Bone marrow aspirate smear:
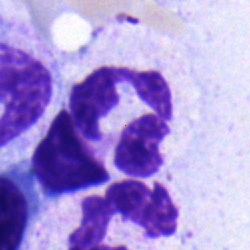Q: What is shown here?
A: Polymorphonuclear neutrophil.